Bone marrow smear. MGG-stained
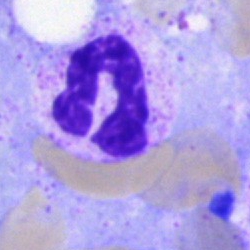
Q: What is shown here?
A: Neutrophil (segmented).